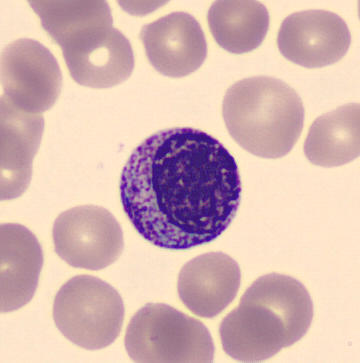 This is a myelocyte. Preparation: Peripheral blood film.